Bone marrow smear: 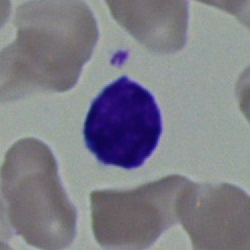 A lymphocyte.